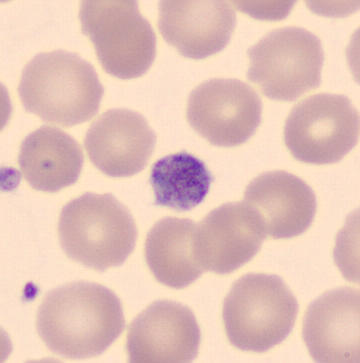

Acquisition: Peripheral blood smear. Morphology consistent with a platelet (thrombocyte).